Bone marrow aspirate smear. Brightfield, 40× oil-immersion objective:
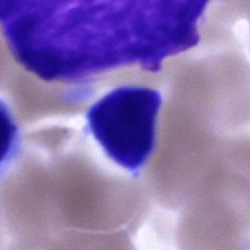Morphological class: unidentifiable cell.